Bone marrow aspirate smear: 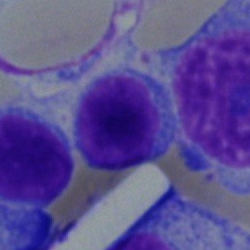 The cell shown is a lymphocyte.